Peripheral blood film
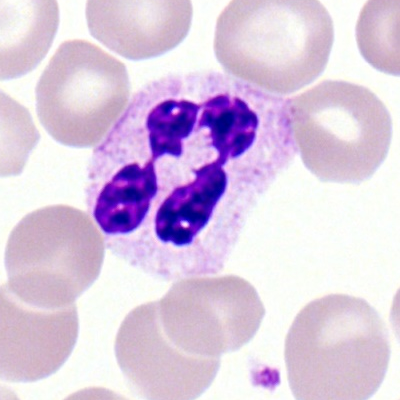

{"cell_type": "segmented neutrophil", "lineage": "myeloid"}